Single-cell crop · bone marrow aspirate smear · 250×250 px
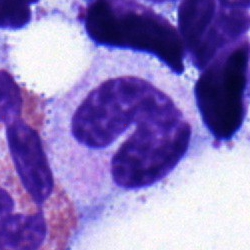

Morphological class: stab cell.